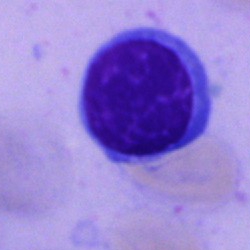
Q: What type of cell is this?
A: This is a lymphocyte.